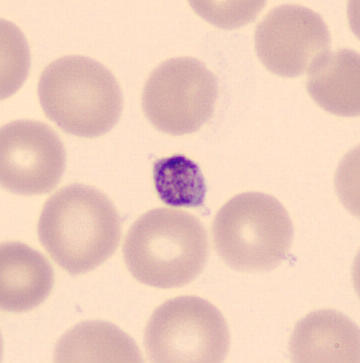

Preparation: Peripheral blood film; May Grünwald-Giemsa stain.

Q: What is this?
A: Platelet (thrombocyte).